Pappenheim-stained. 250×250. Bone marrow aspirate smear
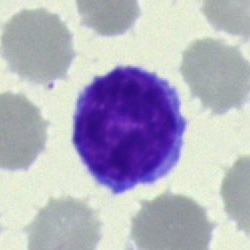 Specimen: bone marrow aspirate smear.
Cell type: lymphocyte.
Lineage: lymphoid.